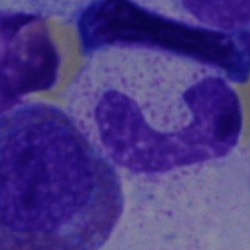

{"cell_type": "neutrophil (segmented)", "lineage": "myeloid"}